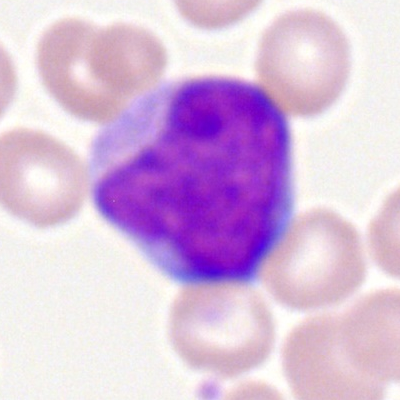
The cell type is myeloblast.